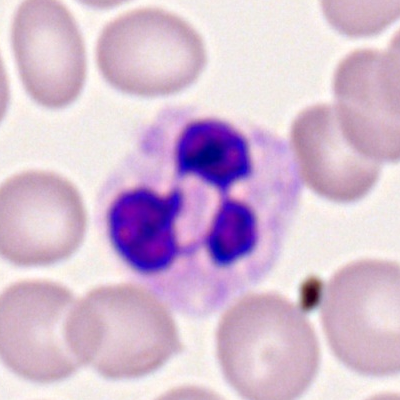
Morphological class = polymorphonuclear neutrophil.